Single-cell crop; bone marrow aspirate smear: 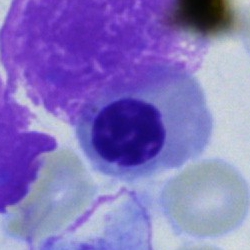Cell: nucleated red blood cell.